250 by 250 pixels. Field centered on one cell. Bone marrow aspirate smear
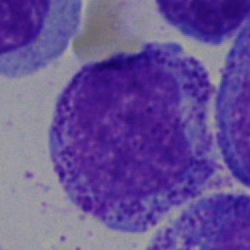

Morphological class — myelocyte.